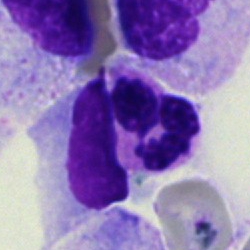
Q: What type of cell is this?
A: This is a polymorphonuclear neutrophil.